Bone marrow aspirate smear.
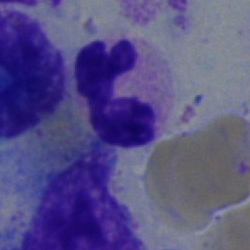Morphology consistent with a neutrophil (segmented).